Image size 250×250 · bone marrow aspirate smear · field centered on one cell: 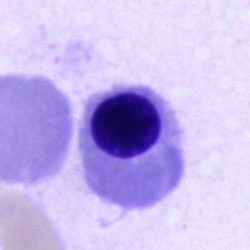

Erythroblast.